Peripheral blood film: 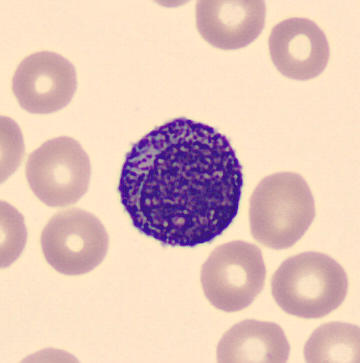Q: Which cell type is shown here?
A: This is a progranulocyte.